May-Grünwald-Giemsa/Pappenheim stain; bone marrow aspirate smear
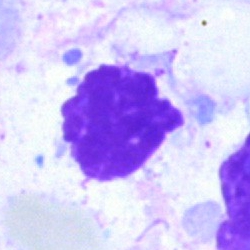
Impression — artifact.